Bone marrow smear. 40× oil immersion. Pappenheim-stained
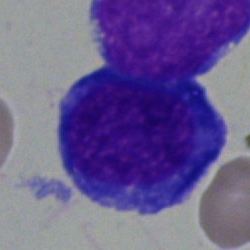
This is a nucleated red cell.